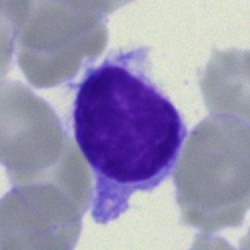

Morphological class = lymphocyte.